Field centered on one cell; brightfield microscopy, 40× oil immersion; bone marrow smear
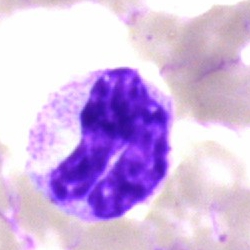
Q: What is shown here?
A: This is a polymorphonuclear neutrophil.